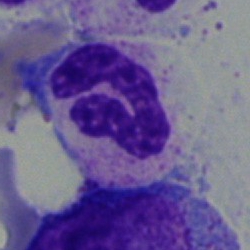Impression — neutrophil (band).